Bone marrow smear.
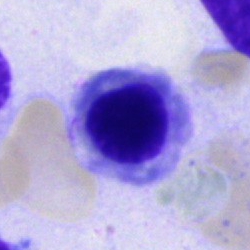

Q: What is the morphological classification of this cell?
A: This is a nucleated red cell.